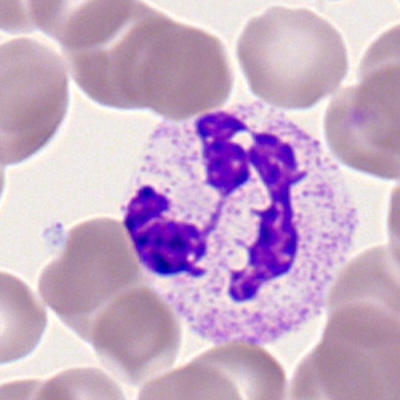Specimen: peripheral blood film.
Morphological class: segmented neutrophil.
Lineage: myeloid.